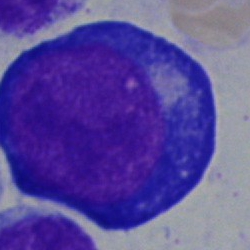

Morphological class: pronormoblast.